MGG-stained. Bone marrow smear. Brightfield microscopy, 40× oil immersion — 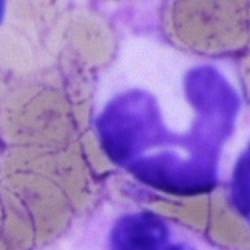 The cell shown is a segmented neutrophil.